Bone marrow aspirate smear. Single-cell crop. Pappenheim-stained
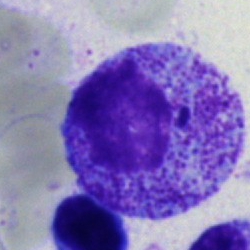The cell shown is a myelocyte.